Bone marrow aspirate smear · 250 by 250 pixels.
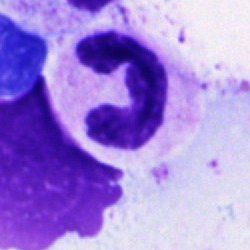
Morphology consistent with a neutrophil (segmented).